Peripheral blood smear.
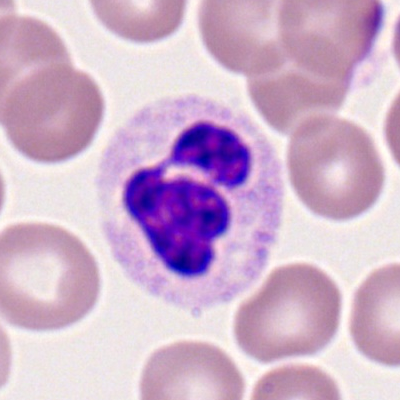
A polymorphonuclear neutrophil.